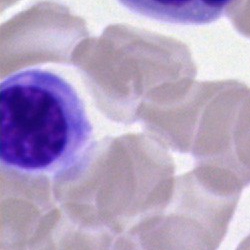

A nucleated red blood cell on a bone marrow smear.